Bone marrow smear:
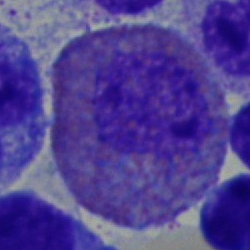

Q: What is the morphological classification of this cell?
A: This is an eosinophilic granulocyte.